Bone marrow smear; 40× objective, oil immersion — 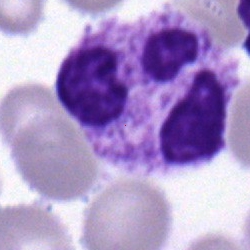 Q: What is the morphological classification of this cell?
A: It is a segmented neutrophil.